Bone marrow smear.
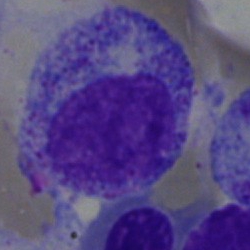 The morphological class is promyelocyte.